Brightfield, 40× oil-immersion objective. Bone marrow aspirate smear. May-Grünwald-Giemsa/Pappenheim stain
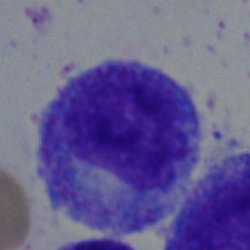 A myelocyte.